Peripheral blood smear: 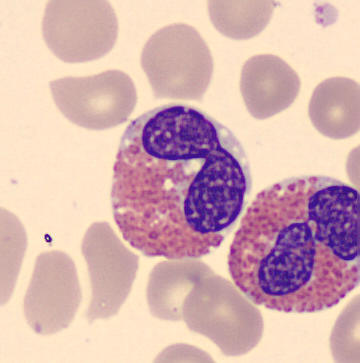
Morphology — eosinophilic granulocyte.